Romanowsky stain · peripheral blood smear
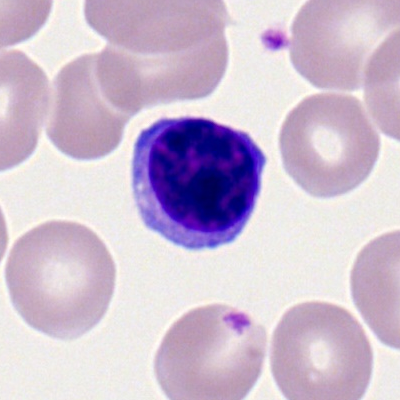

Cell = typical lymphocyte.